Bone marrow smear · May-Grünwald-Giemsa stain:
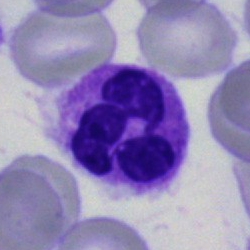The morphological class is neutrophil (segmented).